Bone marrow smear; image size 250×250: 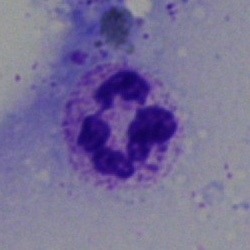Classification: polymorphonuclear neutrophil.